250×250. Bone marrow aspirate smear.
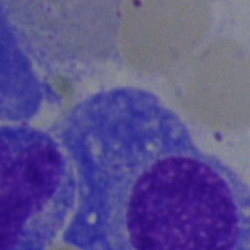
Morphology consistent with a plasma cell.